Bone marrow smear · 250 by 250 pixels · brightfield, 40× oil-immersion objective — 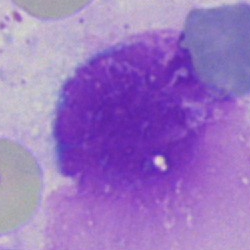 The morphological class is artefact.